Bone marrow smear · cell of interest centered in the field · 250×250 px: 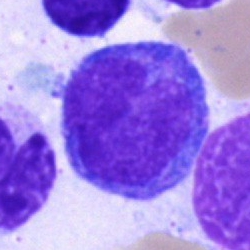
Impression → nucleated red cell.